Peripheral blood film. Image size 400×400. M8 digital microscope (Precipoint), 100× oil immersion: 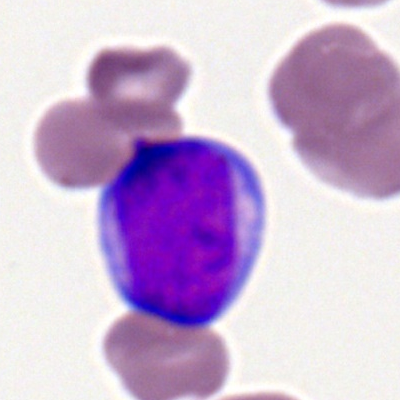Morphology consistent with a myeloblast.